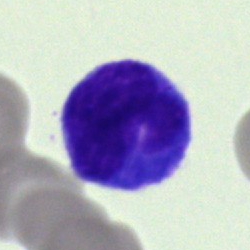

Cell type: monocyte.